Cropped around one cell · peripheral blood smear · image size 360×363
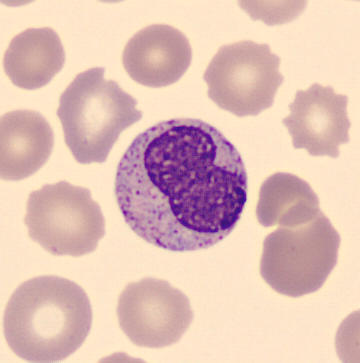 Morphological class: metamyelocyte.